Bone marrow aspirate smear
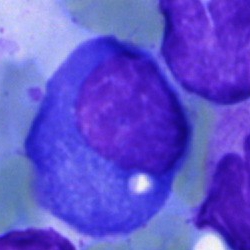 The cell is plasmacyte.